Bone marrow aspirate smear:
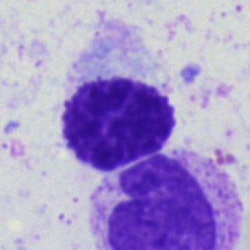Q: What is shown here?
A: This is an artefact.